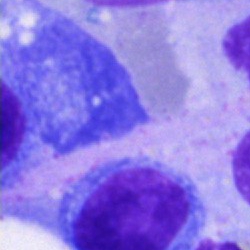

A plasmacyte on a bone marrow smear.